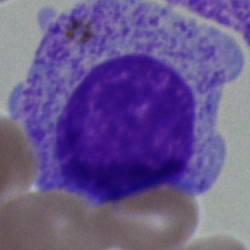

{"cell_type": "progranulocyte", "lineage": "myeloid"}